Bone marrow smear
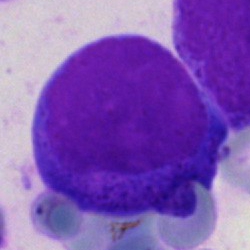
Showing a blast.